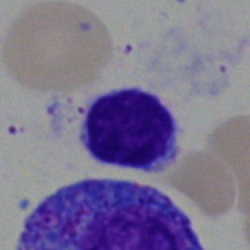
Single-cell crop from a bone marrow smear: lymphocyte.